Bone marrow smear.
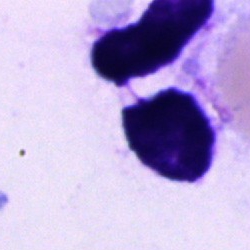
This is an unidentifiable cell.